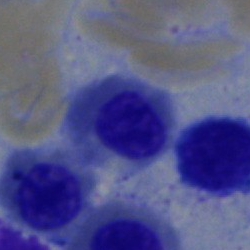 {"cell_type": "erythroblast"}